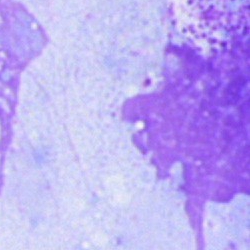 Showing an artefact.